Single-cell crop. Peripheral blood film:
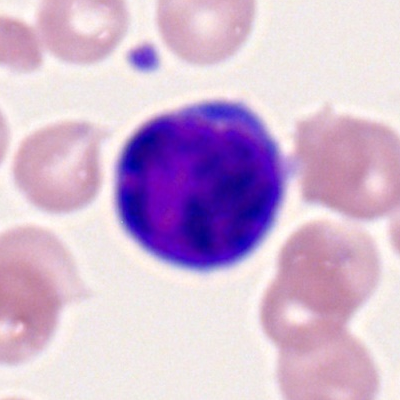 This is a myeloid blast.